Bone marrow smear; field centered on one cell:
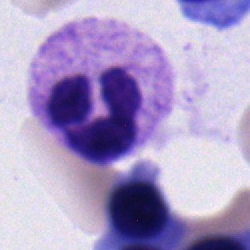
Q: What cell is this?
A: This is a polymorphonuclear neutrophil.